Bone marrow aspirate smear.
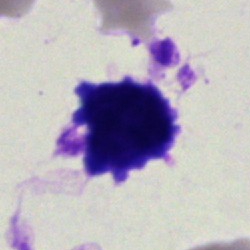Cell at the center identified as an artefact.